Bone marrow smear: 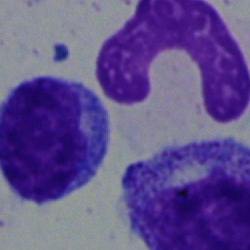

This is a blast.